Peripheral blood smear — 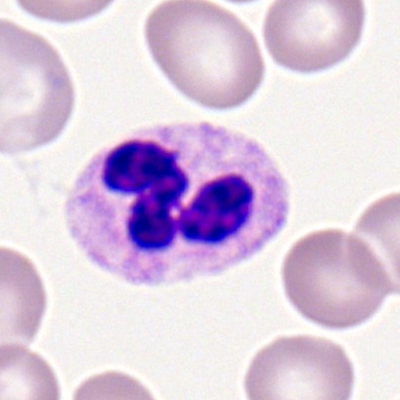Cell — polymorphonuclear neutrophil.